Image size 250×250; bone marrow smear — 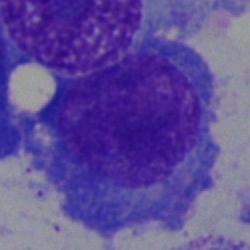 Specimen: bone marrow aspirate smear.
Morphological class: plasma cell.